Bone marrow aspirate smear:
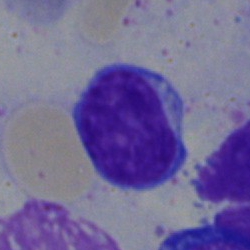

Cell = lymphocyte.